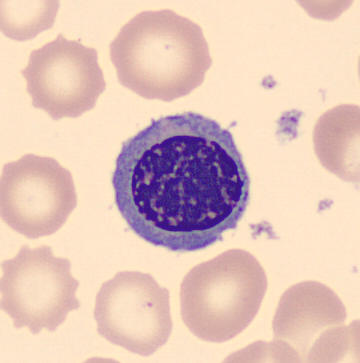 Imaged on a CellaVision DM96 analyser · peripheral blood film.

Morphology → erythroblast.